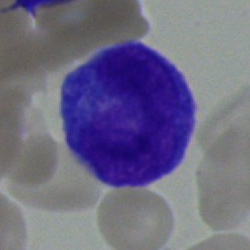

Specimen: bone marrow smear.
Morphological class: blast.